Bone marrow aspirate smear: 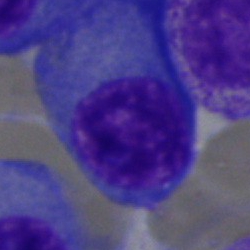Plasmacyte.